Bone marrow aspirate smear. 250×250: 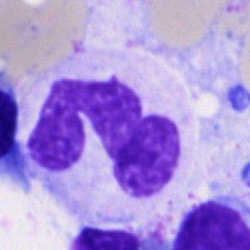

Morphology — polymorphonuclear neutrophil.